Bone marrow aspirate smear.
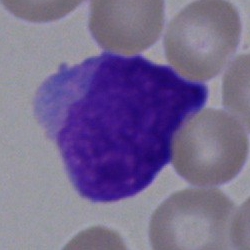 Classification = blast.